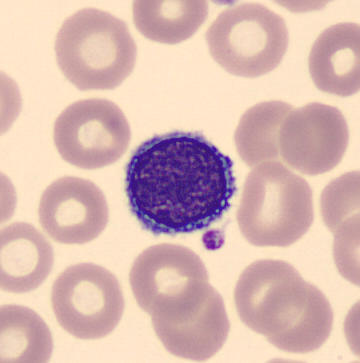From a peripheral blood smear: a lymphocyte.